May-Grünwald-Giemsa stain. Bone marrow smear. Image size 250×250:
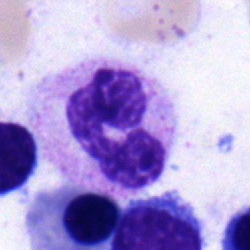 {"cell_type": "stab cell", "lineage": "myeloid"}